Peripheral blood film; 400×400 px; brightfield, 100× oil-immersion objective:
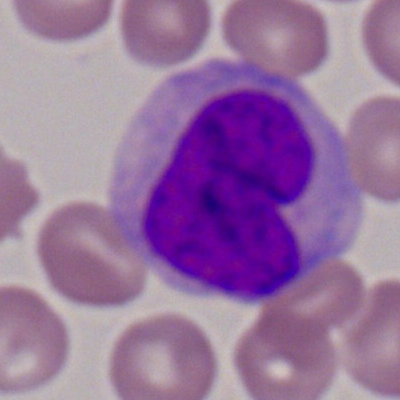 Impression → monocyte.